Bone marrow smear. Pappenheim-stained — 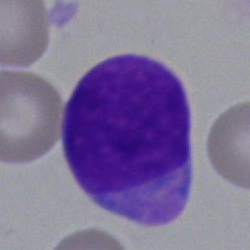 Cell: blast.